Bone marrow smear: 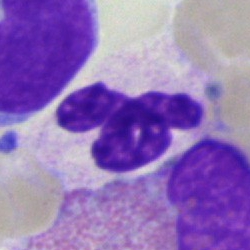 Classification = polymorphonuclear neutrophil.